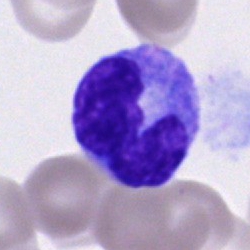 Single-cell crop from a bone marrow smear: monocyte.